Bone marrow aspirate smear:
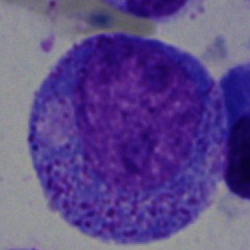
{"cell_type": "progranulocyte"}